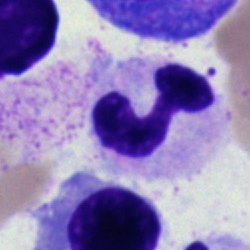 Q: What is shown here?
A: A segmented neutrophil.